Bone marrow aspirate smear; 250×250 px: 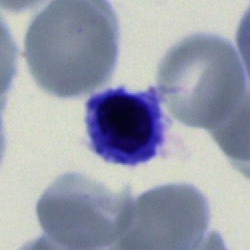
A normoblast.